Bone marrow smear · 40× objective, oil immersion · 250 by 250 pixels: 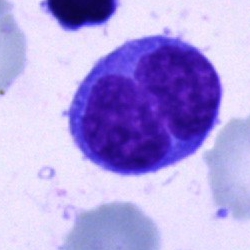

Cell type — blast.